Bone marrow aspirate smear:
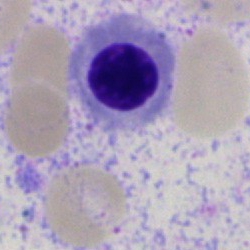Q: What is shown here?
A: Nucleated red blood cell.